M8 digital microscope (Precipoint), 100× oil immersion; Romanowsky-stained; peripheral blood smear — 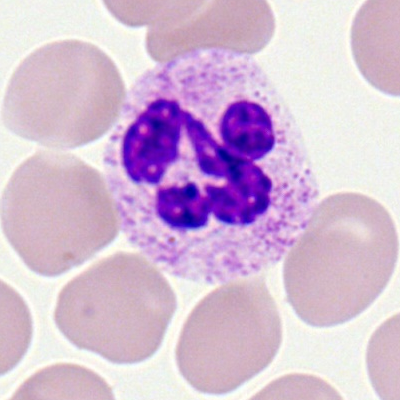

Q: What is shown here?
A: It is a neutrophil (segmented).